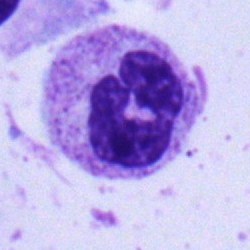 Cell — neutrophil (segmented).